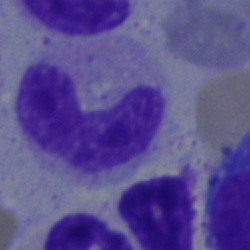
Impression — stab cell.